Bone marrow aspirate smear; 250×250 — 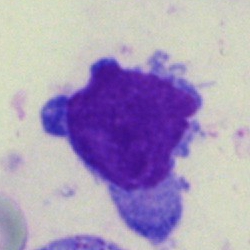 Cell type — lymphocyte.